Image size 360×363; peripheral blood film
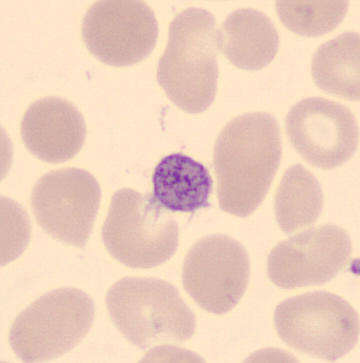Q: What is shown here?
A: A platelet (thrombocyte).